Bone marrow smear: 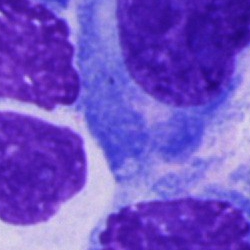 Morphology consistent with a plasma cell.